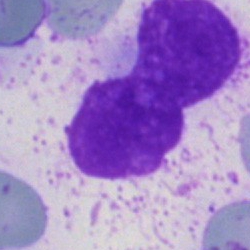
Morphology → artefact.